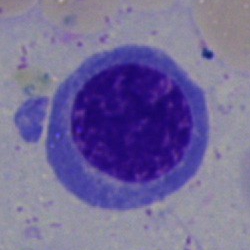 Morphological class = erythroblast.